Bone marrow smear
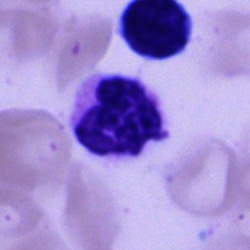

Classification: polymorphonuclear neutrophil.